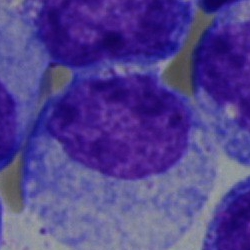
The cell shown is a myelocyte.